Bone marrow smear; May-Grünwald-Giemsa stain — 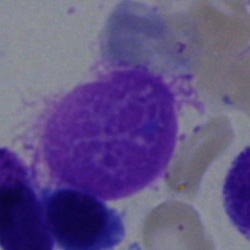 Specimen: bone marrow aspirate smear.
Classification: artifact.